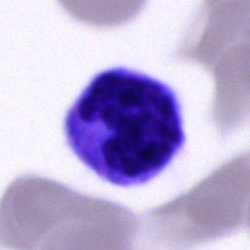

Showing a monocyte.